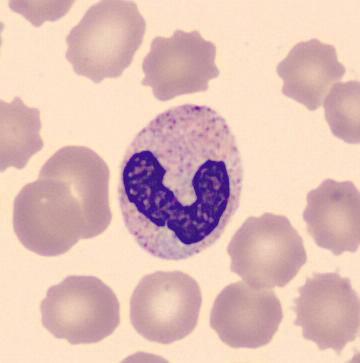

Cell at the center identified as a neutrophil (band). Preparation: Peripheral blood film; 360 by 363 pixels.